Bone marrow smear · brightfield microscopy, 40× oil immersion.
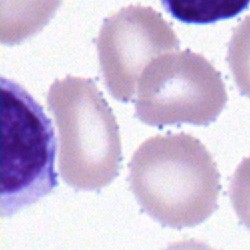Cell = lymphocyte.